Cropped around one cell · peripheral blood smear
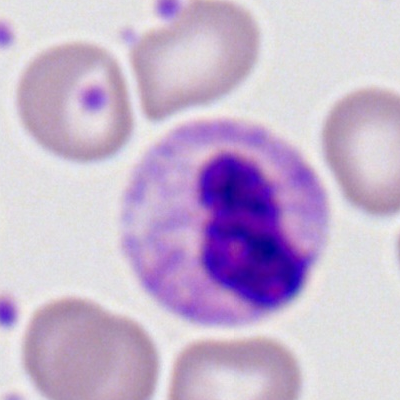 A polymorphonuclear neutrophil.